May-Grünwald-Giemsa/Pappenheim stain; bone marrow smear
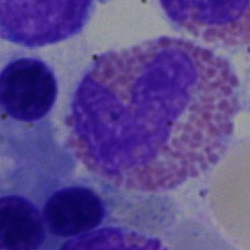Cell at the center identified as an eosinophilic granulocyte.